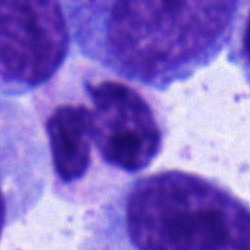Cell at the center identified as a neutrophil (segmented).